Bone marrow aspirate smear — 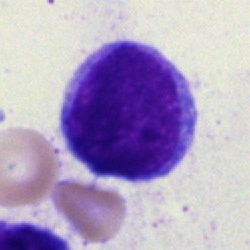Impression — lymphocyte.